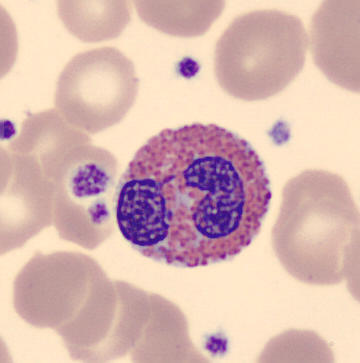
Eosinophilic granulocyte.